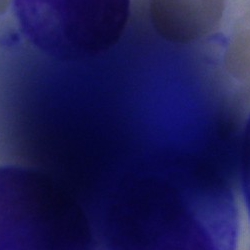 The morphological class is artifact.